Bone marrow smear. 250×250 px — 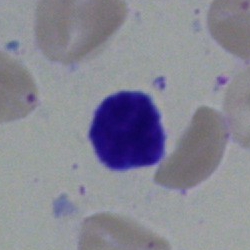
Q: Which cell type is shown here?
A: It is a lymphocyte.